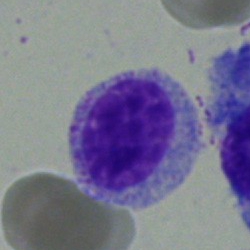

Impression — myelocyte.